Peripheral blood smear · Romanowsky-stained: 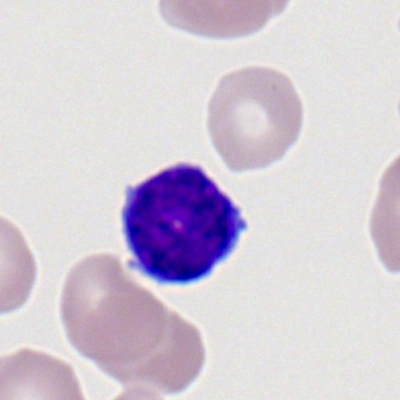 Specimen: peripheral blood film.
Cell type: typical lymphocyte.
Lineage: lymphoid.